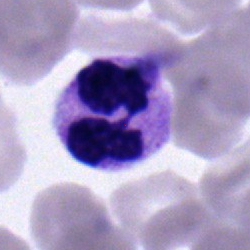

This is a polymorphonuclear neutrophil.